Bone marrow aspirate smear · 250 by 250 pixels: 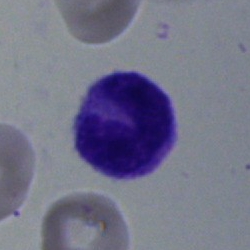

Specimen: bone marrow aspirate smear.
Cell: monocyte.
Lineage: myeloid.